Cell of interest centered in the field · bone marrow smear — 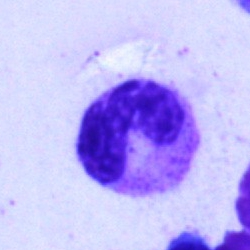
Classification: neutrophil (band).